Bone marrow smear; 40× oil immersion.
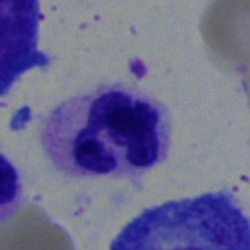 A polymorphonuclear neutrophil.